250 by 250 pixels; bone marrow smear — 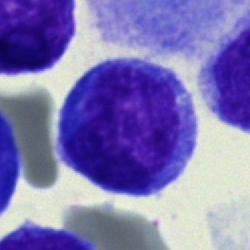The classification is blast.